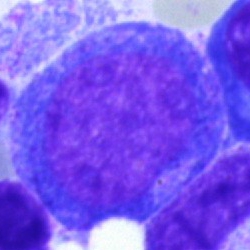 Bone marrow aspirate smear, cell at the center — promyelocyte.